Bone marrow smear
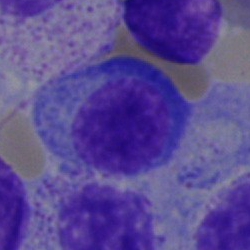

Cell = plasma cell.